Bone marrow aspirate smear. Pappenheim-stained: 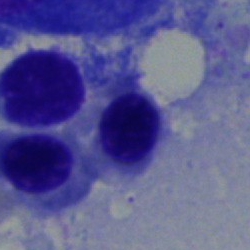

Q: What is shown here?
A: A nucleated red cell.